250×250. Bone marrow smear
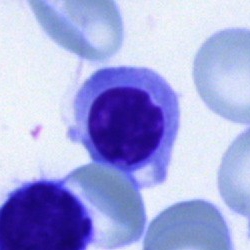

Q: What is the morphological classification of this cell?
A: Normoblast.